Peripheral blood smear
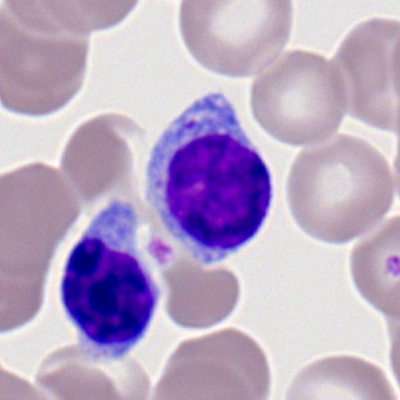
The morphological class is typical lymphocyte.